Bone marrow smear:
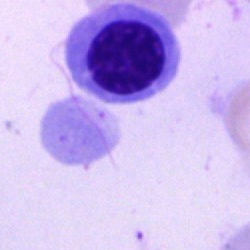 A nucleated red blood cell.